Bone marrow aspirate smear
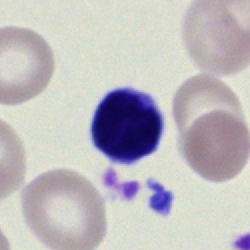

Morphology consistent with a lymphocyte.